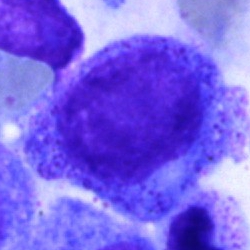 Specimen: bone marrow smear.
Classification: progranulocyte.